Brightfield, 40× oil-immersion objective · single-cell crop · bone marrow smear — 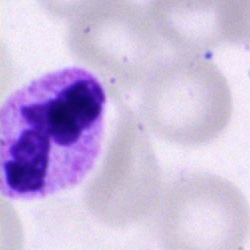Showing a segmented neutrophil.